Bone marrow aspirate smear — 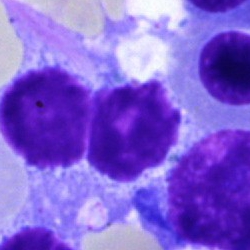Cell at the center identified as an artefact.